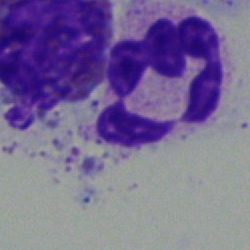
Morphological class — neutrophil (segmented).